Bone marrow smear:
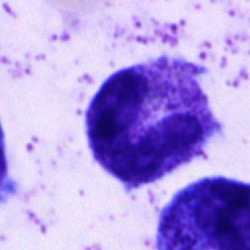

Q: What is shown here?
A: A band-form neutrophil.